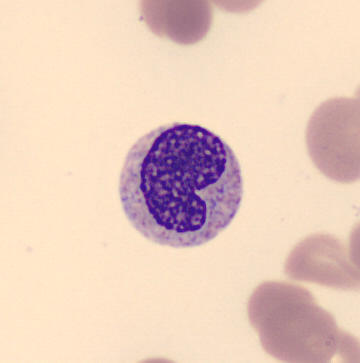Showing a metamyelocyte.